May-Grünwald-Giemsa stain · bone marrow smear: 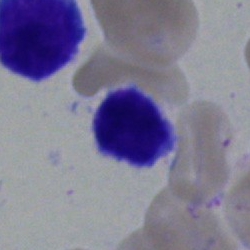

Morphology consistent with a lymphocyte.